Field centered on one cell. Bone marrow aspirate smear. May-Grünwald-Giemsa stain — 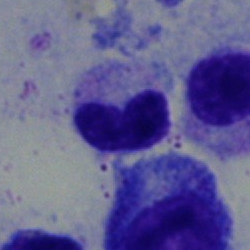 Impression → band-form neutrophil.